Peripheral blood film · 400×400 px
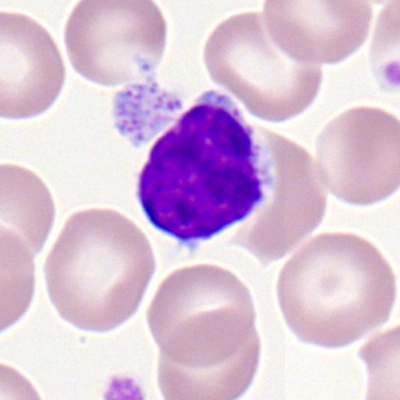
The cell type is lymphocyte.